40× objective, oil immersion · bone marrow smear · May-Grünwald-Giemsa stain — 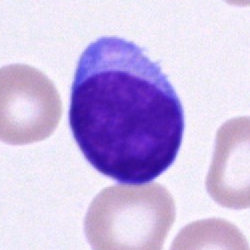Impression → lymphocyte.